Bone marrow smear
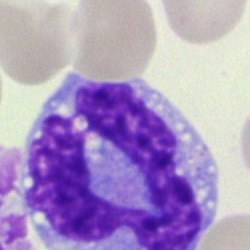
Impression — monocyte.